40× oil immersion; bone marrow smear
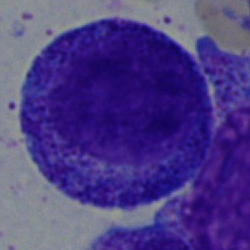 Specimen: bone marrow aspirate smear.
Cell type: promyelocyte.
Lineage: myeloid.